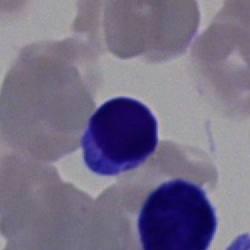 Single-cell crop from a bone marrow smear: lymphocyte.